Bone marrow smear
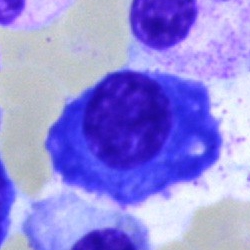

Q: What cell is this?
A: A plasmacyte.